Bone marrow aspirate smear.
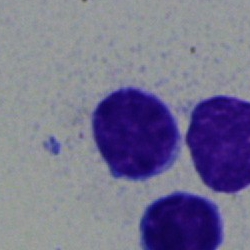
Showing a lymphocyte.